Bone marrow aspirate smear:
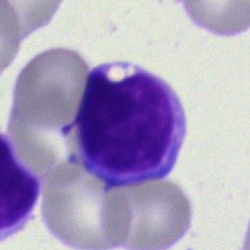Specimen: bone marrow smear.
Morphological class: lymphocyte.
Lineage: lymphoid.